Field centered on one cell; bone marrow aspirate smear: 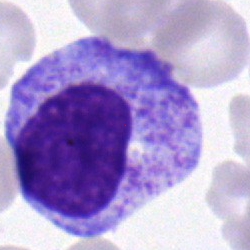 Cell type — myelocyte.